Bone marrow aspirate smear: 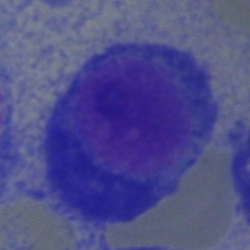

Showing a plasmacyte.